Bone marrow smear
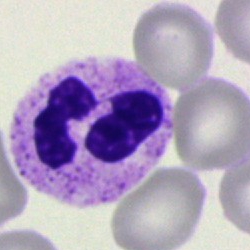
{"cell_type": "segmented neutrophil"}